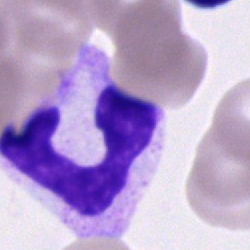

Specimen: bone marrow aspirate smear.
Cell type: neutrophil (band).